Bone marrow smear; MGG-stained; 250×250: 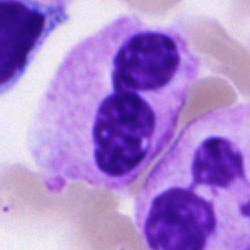

Cell type = segmented neutrophil.